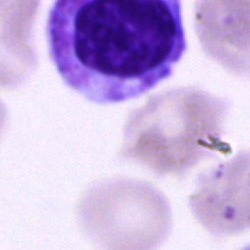 Bone marrow smear showing an unidentifiable cell.